Bone marrow aspirate smear. 40× objective, oil immersion
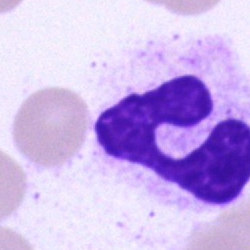Classification: stab cell.